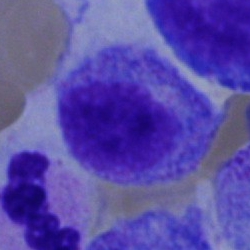Impression → myelocyte.